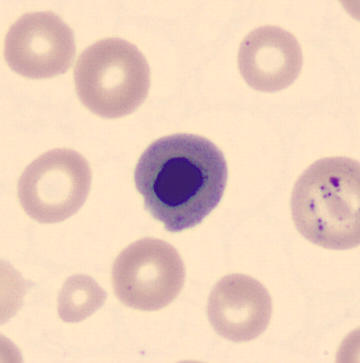
Cell — nucleated red blood cell.

Acquisition: 360 by 363 pixels; cell of interest centered in the field; peripheral blood film.